Bone marrow aspirate smear — 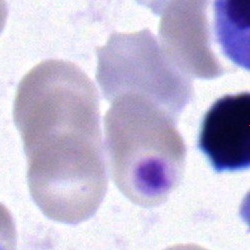
Morphological class — lymphocyte.